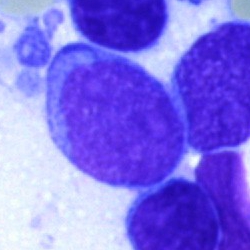

Q: What is the morphological classification of this cell?
A: A blast.